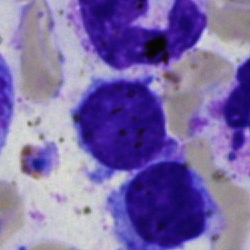
Specimen: bone marrow aspirate smear.
Cell: lymphocyte.
Lineage: lymphoid.